Bone marrow aspirate smear:
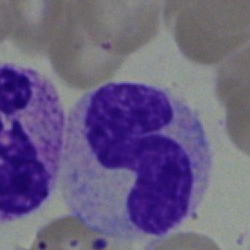
A metamyelocyte.